Bone marrow smear · 250×250: 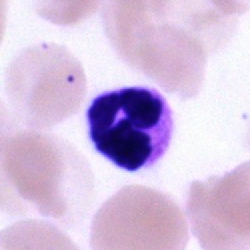 Segmented neutrophil.